Brightfield microscopy, 40× oil immersion; bone marrow smear — 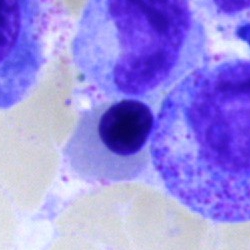 Q: What type of cell is this?
A: This is a nucleated red blood cell.